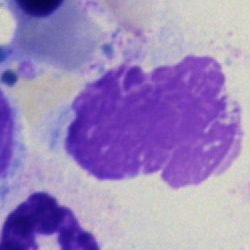

Specimen: bone marrow smear.
Morphological class: artifact.